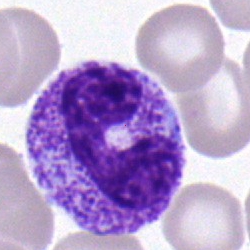
This is a neutrophil (band).